Bone marrow aspirate smear.
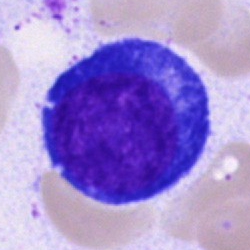
Showing a nucleated red blood cell.